Bone marrow aspirate smear: 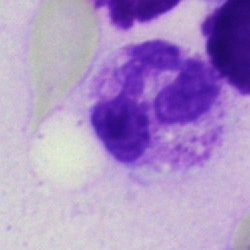Morphological class: neutrophil (segmented).